Bone marrow smear — 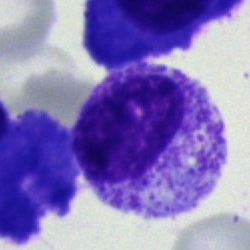 Impression → myelocyte.